Peripheral blood film — 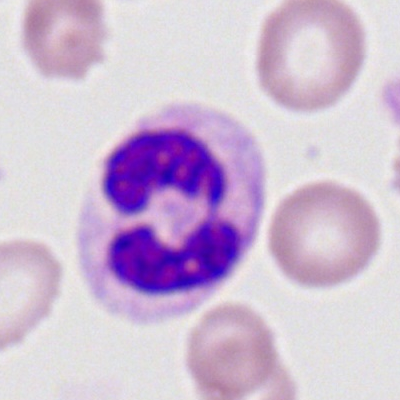

A neutrophil (segmented).